Bone marrow smear. Cropped around one cell: 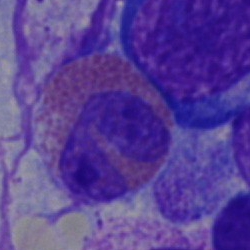 Cell type: eosinophil.